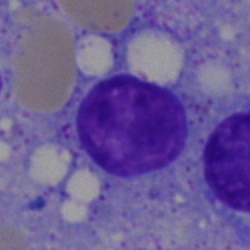
Q: What is shown here?
A: A lymphocyte.